Peripheral blood smear; M8 digital microscope (Precipoint), 100× oil immersion:
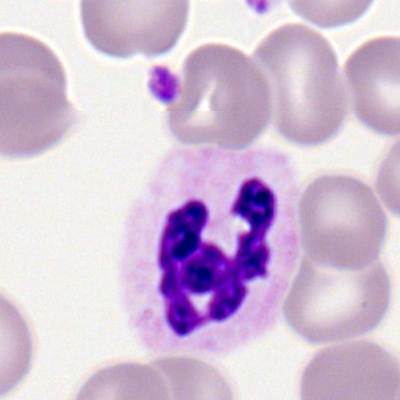
Q: What is shown here?
A: A polymorphonuclear neutrophil.